40× objective, oil immersion; bone marrow aspirate smear:
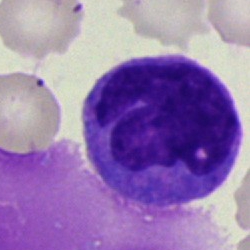 Showing a monocyte.